Bone marrow smear:
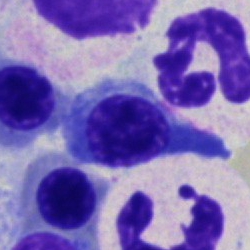
Q: What is shown here?
A: It is a nucleated red cell.